May-Grünwald-Giemsa-stained. Peripheral blood smear. CellaVision DM96:
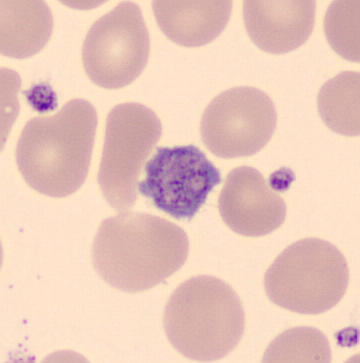

Showing a platelet.